Field centered on one cell · bone marrow smear
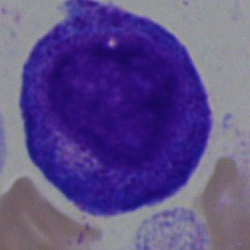 Morphology → promyelocyte.